Bone marrow smear
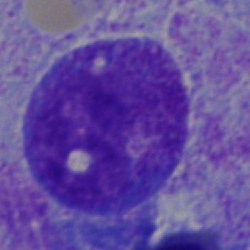

Classification = progranulocyte.